Bone marrow smear:
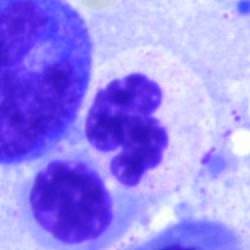Morphological class = neutrophil (segmented).